Bone marrow aspirate smear. Brightfield microscopy, 40× oil immersion.
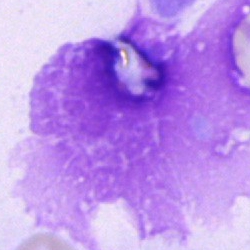An artefact.